Peripheral blood smear
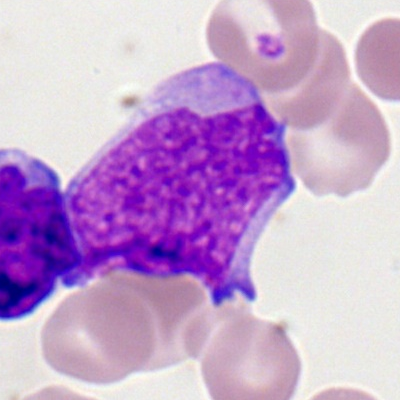

This is a myeloid blast.